Peripheral blood smear:
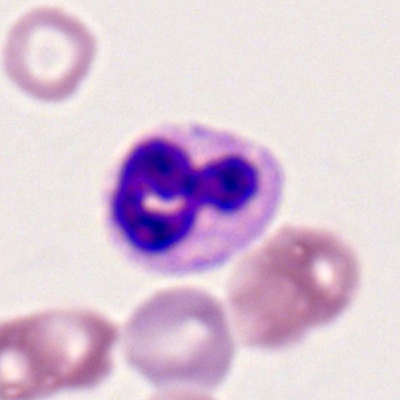

Polymorphonuclear neutrophil.